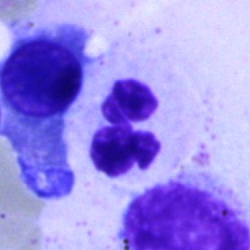

Cell — segmented neutrophil.